Cell of interest centered in the field · bone marrow aspirate smear · brightfield, 40× oil-immersion objective:
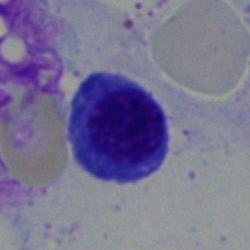
Impression — nucleated red blood cell.